Bone marrow smear:
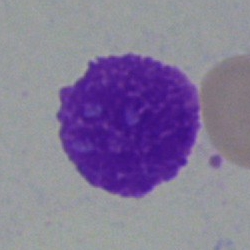 Cell at the center identified as an artefact.